Bone marrow smear · Pappenheim-stained:
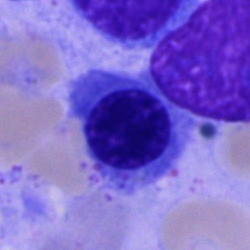 Q: What cell is this?
A: Nucleated red cell.